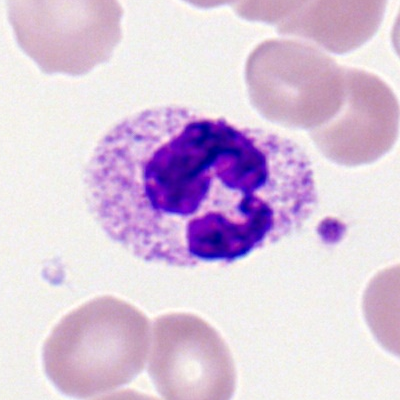
Specimen: peripheral blood smear.
Cell type: segmented neutrophil.